Bone marrow aspirate smear. Image size 250×250 — 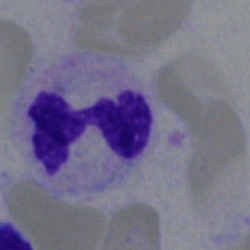A polymorphonuclear neutrophil.